Peripheral blood smear; single-cell crop; brightfield, 100× oil-immersion objective:
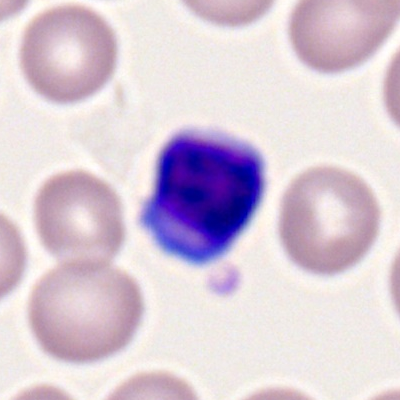 Showing a typical lymphocyte.